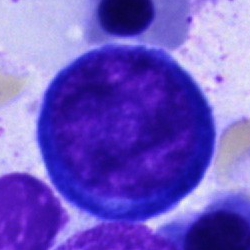The classification is nucleated red blood cell.